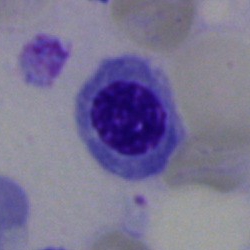 Q: What is shown here?
A: A nucleated red blood cell.